Bone marrow smear: 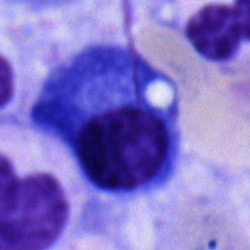 Morphology consistent with a plasma cell.